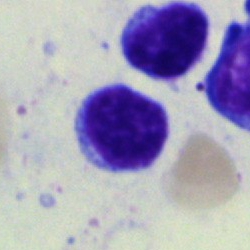
Cell type: lymphocyte.